Bone marrow smear:
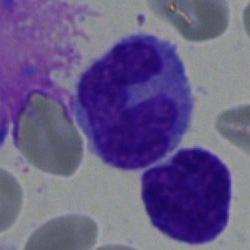
A monocyte.